Brightfield microscopy, 40× oil immersion; 250×250; bone marrow aspirate smear:
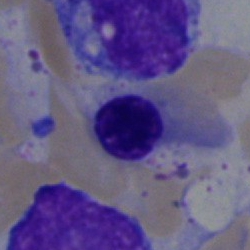 The cell type is nucleated red cell.